Bone marrow aspirate smear:
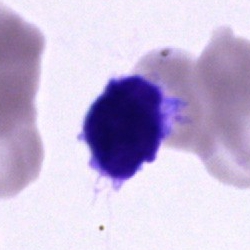
Showing an unidentifiable cell.